Field centered on one cell · bone marrow aspirate smear.
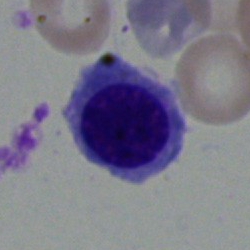
Morphology — nucleated red cell.